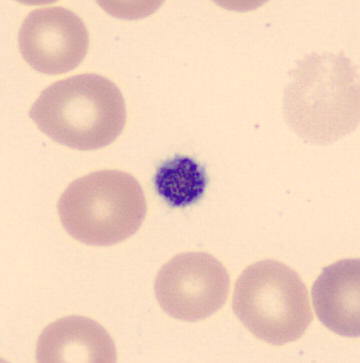Morphology consistent with a platelet.
Preparation: Peripheral blood smear.